Bone marrow smear:
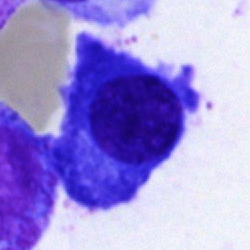

The cell is plasmacyte.